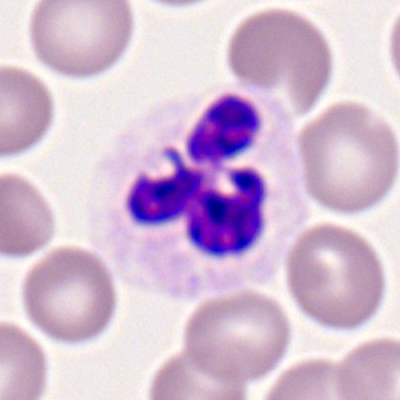Impression — segmented neutrophil.